Bone marrow smear.
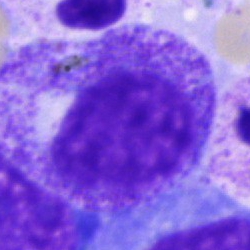

Morphology consistent with a progranulocyte.